250×250; bone marrow aspirate smear — 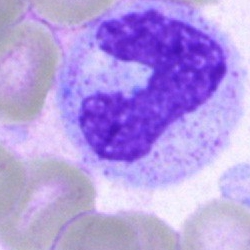

Cell type — stab cell.